Cell of interest centered in the field. Bone marrow smear — 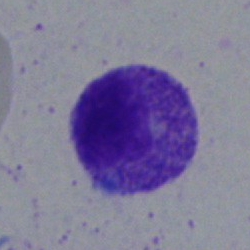 Morphology → myelocyte.